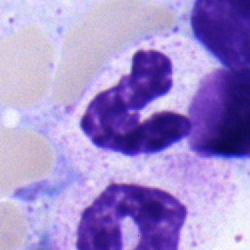
Cell at the center identified as a polymorphonuclear neutrophil.